Bone marrow aspirate smear: 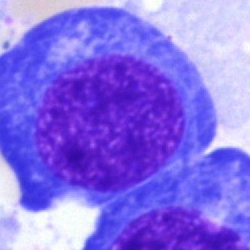

Cell type — nucleated red blood cell.